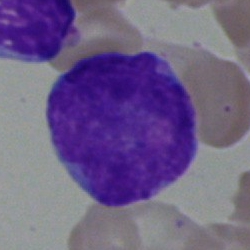Morphological class: blast cell.